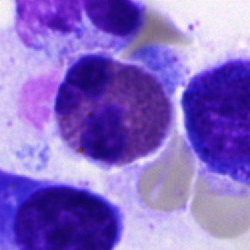 {"cell_type": "eosinophilic granulocyte", "lineage": "myeloid"}